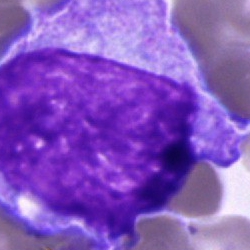
Unidentifiable cell.